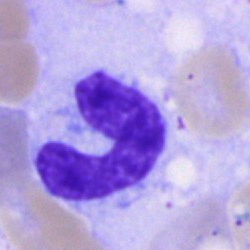

{"cell_type": "band-form neutrophil", "lineage": "myeloid"}